Bone marrow aspirate smear:
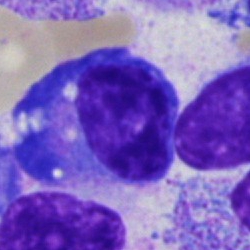

This is a plasma cell.